250×250 px; bone marrow smear; single-cell crop — 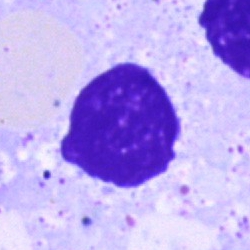 This is an artifact.